Brightfield, 40× oil-immersion objective. Bone marrow smear.
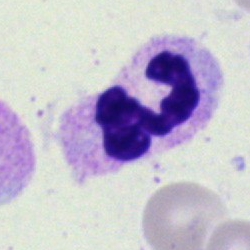
Neutrophil (segmented).